Bone marrow smear: 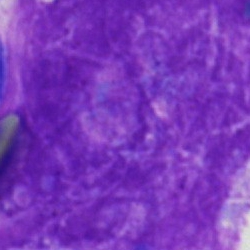 Specimen: bone marrow smear.
Cell type: artefact.